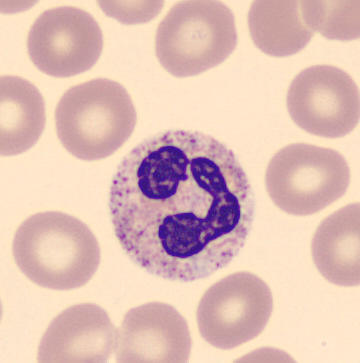 Specimen: peripheral blood smear.
Cell type: segmented neutrophil.
Lineage: myeloid.